Single-cell crop. Bone marrow aspirate smear:
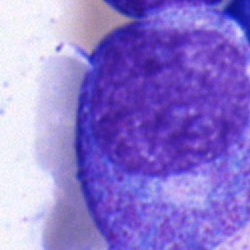 Impression → promyelocyte.